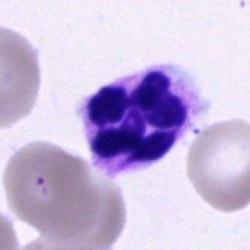

A segmented neutrophil.